Bone marrow aspirate smear
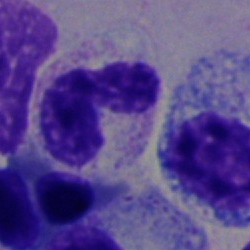

Specimen: bone marrow smear.
Cell: neutrophil (segmented).
Lineage: myeloid.